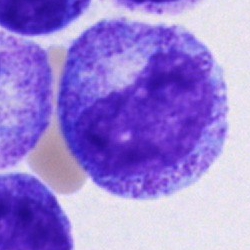 Showing a progranulocyte.